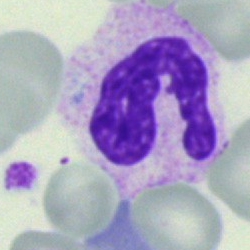Morphological class — neutrophil (segmented).